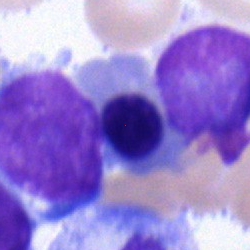 Specimen: bone marrow smear.
Cell: normoblast.